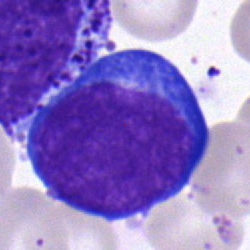
Classification = proerythroblast.